Bone marrow aspirate smear:
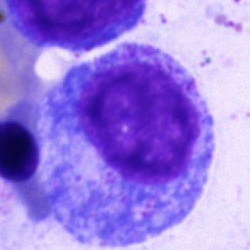 Q: Identify the cell.
A: A promyelocyte.